Bone marrow smear · MGG-stained
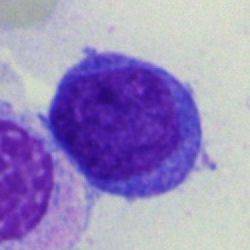 Morphology consistent with a blast.